Image size 250×250 · brightfield, 40× oil-immersion objective · bone marrow smear — 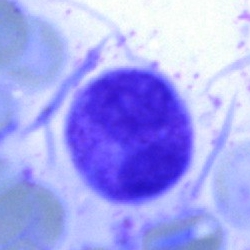Cell type: unidentifiable cell.